Field centered on one cell; bone marrow smear; image size 250×250 — 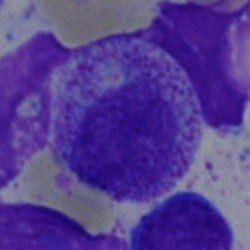

Showing a myelocyte.